Bone marrow smear
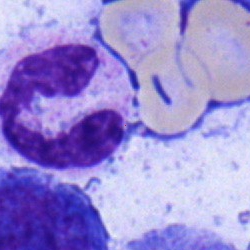

Showing a neutrophil (segmented).